Bone marrow smear.
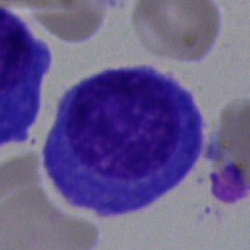
Cell = normoblast.